May-Grünwald-Giemsa stain. Field centered on one cell. Bone marrow aspirate smear
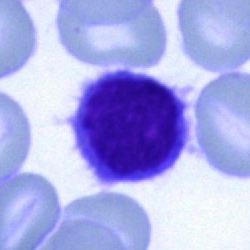 Specimen: bone marrow smear.
Cell type: lymphocyte.